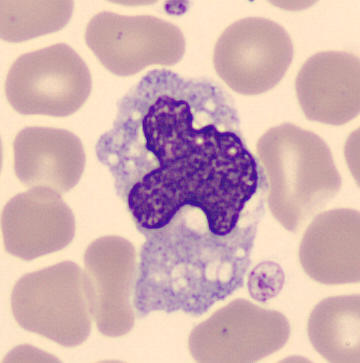

{"cell_type": "monocyte"}

Peripheral blood smear.